Bone marrow aspirate smear:
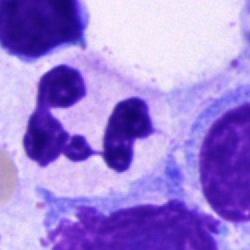Specimen: bone marrow smear.
Cell type: neutrophil (segmented).
Lineage: myeloid.